250 by 250 pixels; bone marrow smear
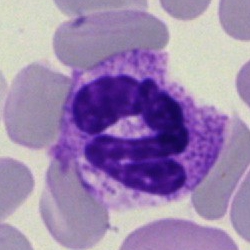A neutrophil (segmented).